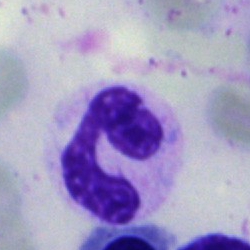Single-cell crop from a bone marrow smear: segmented neutrophil.